Bone marrow smear; cropped around one cell
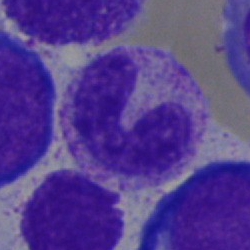 This is a band neutrophil.